Bone marrow smear; cell of interest centered in the field; May-Grünwald-Giemsa stain — 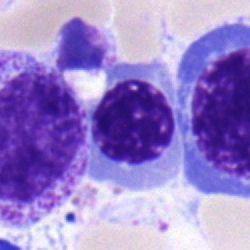
Morphology consistent with a nucleated red cell.